Single-cell crop · bone marrow smear: 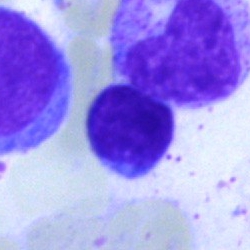

This is a lymphocyte.